Bone marrow aspirate smear: 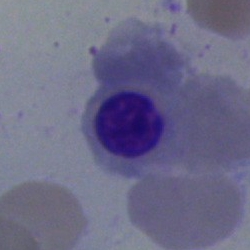
Morphological class — nucleated red blood cell.